Bone marrow smear · brightfield, 40× oil-immersion objective:
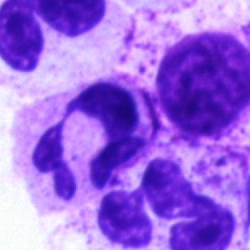A polymorphonuclear neutrophil.